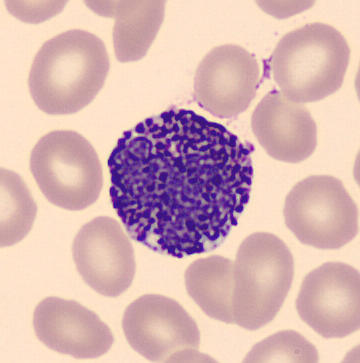

Morphology → basophilic granulocyte.